May-Grünwald-Giemsa/Pappenheim stain. Bone marrow aspirate smear. Field centered on one cell.
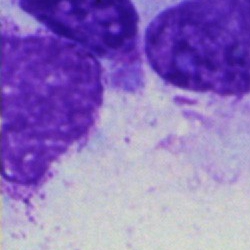

Morphological class — artifact.